Pappenheim-stained · bone marrow smear:
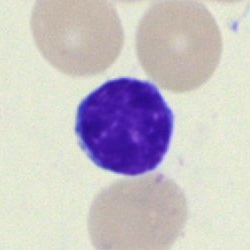A lymphocyte.